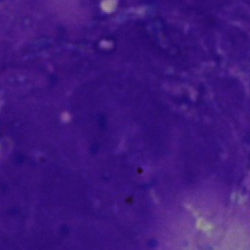Artifact.